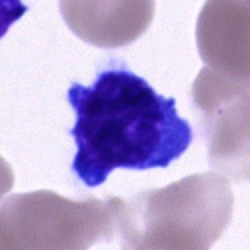 Specimen: bone marrow smear.
Morphological class: blast cell.